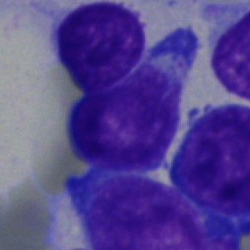
{"cell_type": "blast"}